Bone marrow smear: 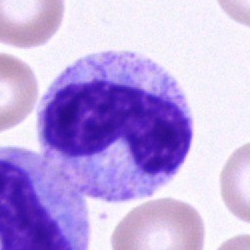
{"cell_type": "metamyelocyte", "lineage": "myeloid"}